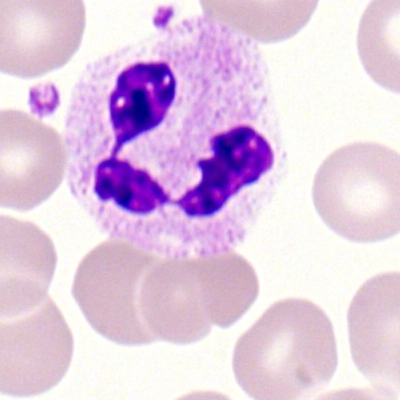Q: What is shown here?
A: This is a segmented neutrophil.